Bone marrow smear
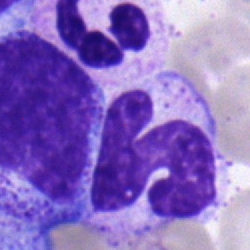 This is a stab cell.